Bone marrow aspirate smear
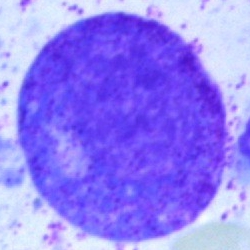 Cell type = promyelocyte.